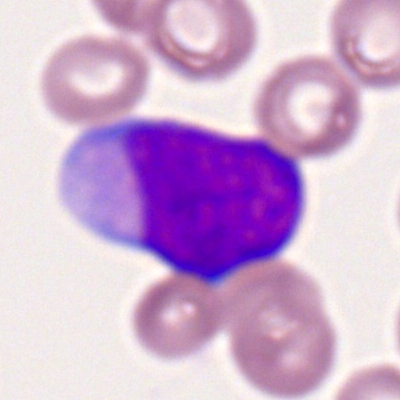

The cell type is myeloblast.